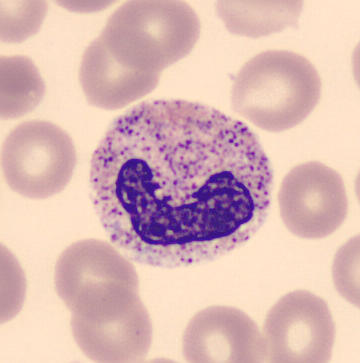
Specimen: peripheral blood smear.
Classification: neutrophil (band).
Lineage: myeloid.

Image: Single-cell crop.